Bone marrow smear. Single-cell crop — 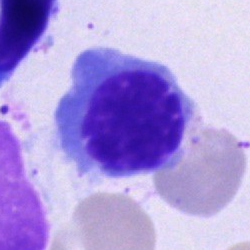

The cell is normoblast.